Bone marrow smear — 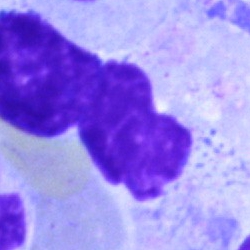
Cell type — artifact.